Bone marrow smear
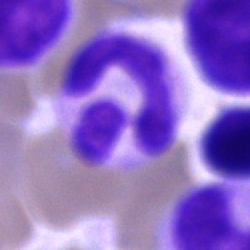

Classification = neutrophil (segmented).